40× oil immersion. Bone marrow smear.
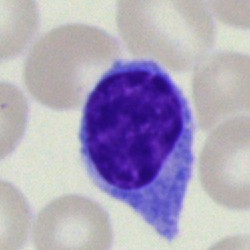Cell: lymphocyte.